Bone marrow aspirate smear.
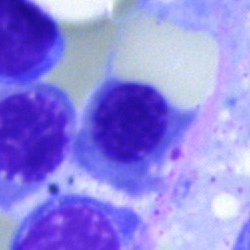Morphological class = nucleated red cell.